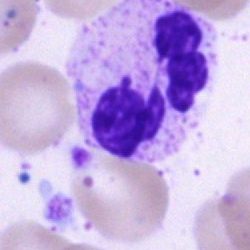The cell shown is a polymorphonuclear neutrophil.